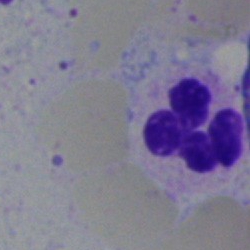

Cell type — polymorphonuclear neutrophil.